MGG-stained; bone marrow aspirate smear
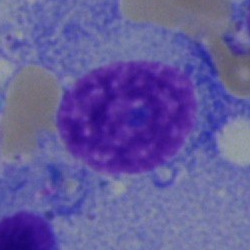

{"cell_type": "plasma cell"}